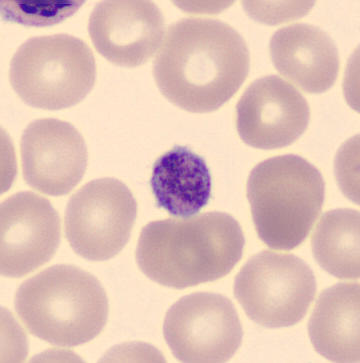

Identified as a platelet (thrombocyte).
Image: Peripheral blood film.